Bone marrow smear · 40× oil immersion · 250×250.
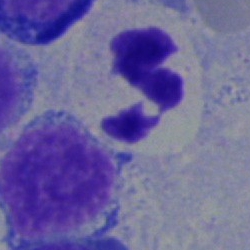

This is a polymorphonuclear neutrophil.